Bone marrow aspirate smear. Brightfield microscopy, 40× oil immersion.
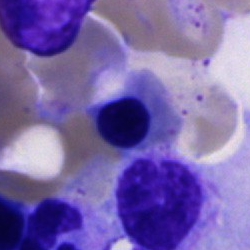Morphology consistent with a normoblast.